Bone marrow aspirate smear: 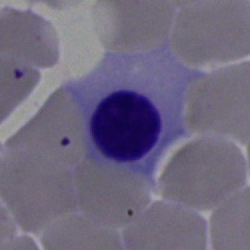 Showing a normoblast.